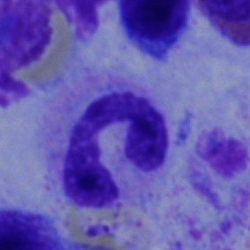
Band-form neutrophil.